Bone marrow smear · brightfield, 40× oil-immersion objective · May-Grünwald-Giemsa stain:
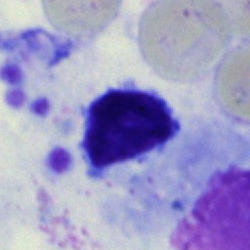Cell at the center identified as a lymphocyte.